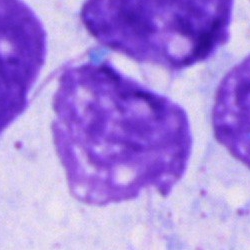

This is an artefact.